Bone marrow aspirate smear: 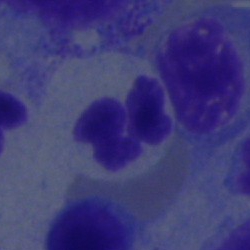
{"cell_type": "neutrophil (segmented)"}